Bone marrow aspirate smear: 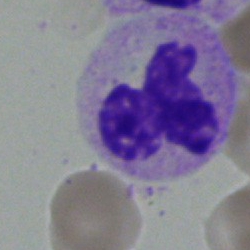Cell type: basophilic granulocyte.